Peripheral blood film — 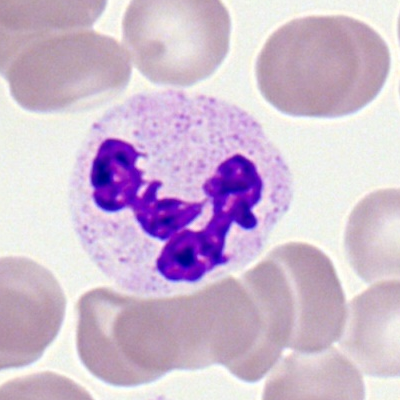Showing a polymorphonuclear neutrophil.